Bone marrow aspirate smear: 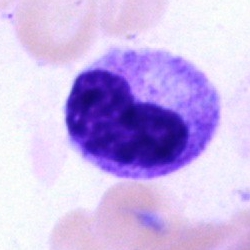Cell at the center identified as a metamyelocyte.